Bone marrow smear
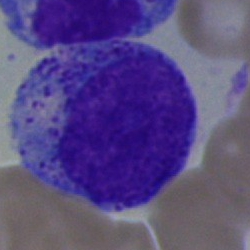 Cell type: myelocyte.